Bone marrow smear · MGG-stained:
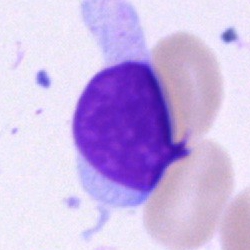
The morphological class is lymphocyte.